Bone marrow aspirate smear; May-Grünwald-Giemsa/Pappenheim stain — 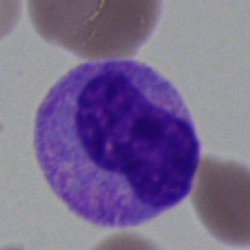 A metamyelocyte.